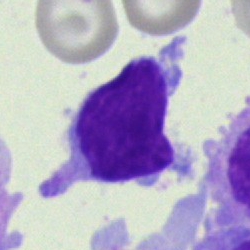
Showing a lymphocyte.